40× oil immersion. Bone marrow aspirate smear — 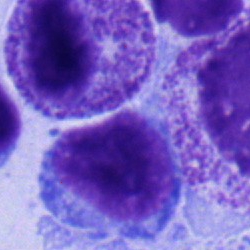 Q: Identify the cell.
A: This is a myelocyte.